MGG-stained. 40× objective, oil immersion. Bone marrow aspirate smear
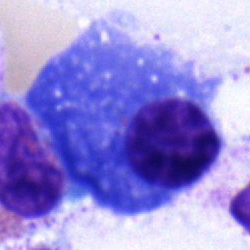
Q: What cell is this?
A: A plasma cell.